Cropped around one cell; bone marrow aspirate smear; 250×250 px.
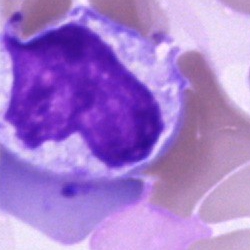

Classification: artifact.